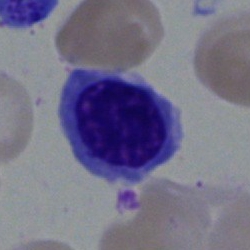Showing an erythroblast.